Bone marrow aspirate smear:
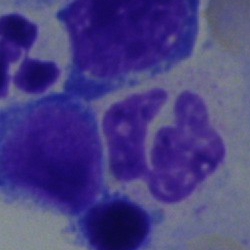Q: What is the morphological classification of this cell?
A: Polymorphonuclear neutrophil.